Bone marrow smear; field centered on one cell; 40× oil immersion: 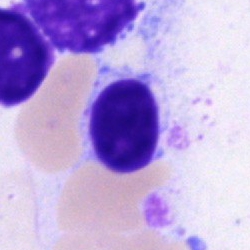

Showing a lymphocyte.